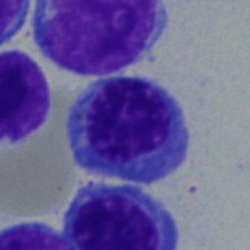Q: What is shown here?
A: It is a normoblast.